Bone marrow aspirate smear: 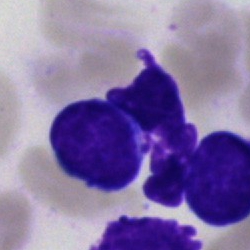
Morphology — lymphocyte.